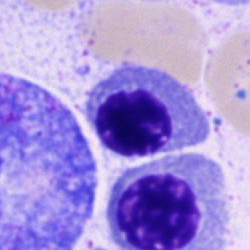

Morphological class — erythroblast.